May-Grünwald-Giemsa/Pappenheim stain · bone marrow aspirate smear:
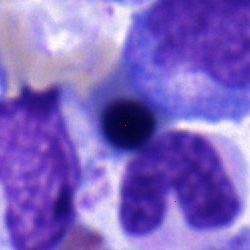This is a nucleated red cell.